Bone marrow smear — 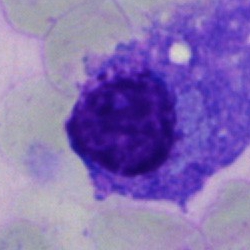

Plasma cell.